40× objective, oil immersion. Bone marrow smear. Pappenheim-stained — 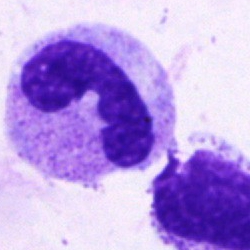

Specimen: bone marrow smear.
Cell type: neutrophil (segmented).
Lineage: myeloid.